Brightfield microscopy, 40× oil immersion; bone marrow aspirate smear — 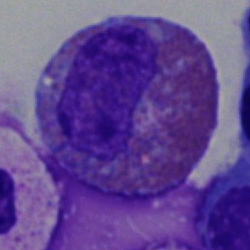Q: What type of cell is this?
A: Eosinophilic granulocyte.